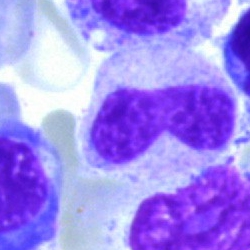Specimen: bone marrow aspirate smear.
Classification: band neutrophil.